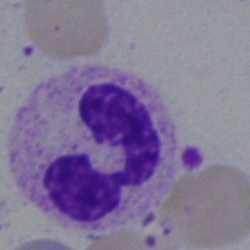Q: Identify the cell.
A: A polymorphonuclear neutrophil.